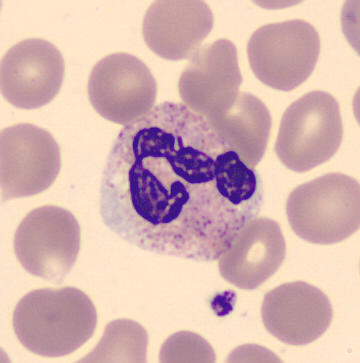
Acquisition: 360×363 px.

Specimen: peripheral blood smear.
Cell: neutrophil (segmented).
Lineage: myeloid.